Peripheral blood smear: 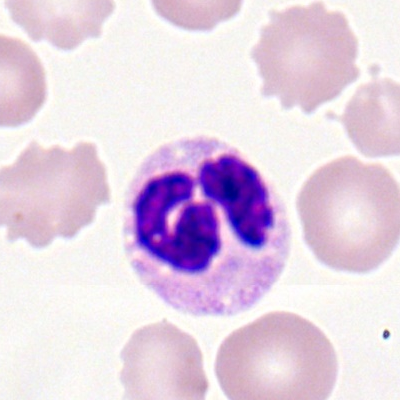 The morphological class is neutrophil (segmented).